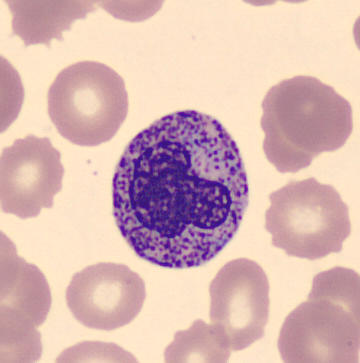

Acquisition: 360 by 363 pixels; cropped around one cell; peripheral blood smear. Impression — myelocyte.